Bone marrow aspirate smear.
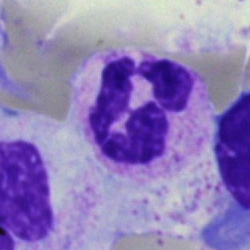

{"cell_type": "polymorphonuclear neutrophil", "lineage": "myeloid"}